Brightfield, 40× oil-immersion objective · bone marrow smear · image size 250×250 — 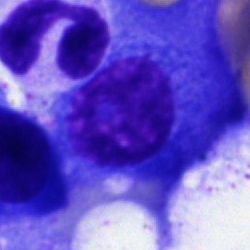 The cell is plasmacyte.